May-Grünwald-Giemsa/Pappenheim stain; field centered on one cell; bone marrow smear — 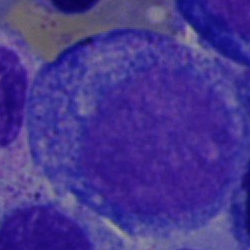 Classification — promyelocyte.